Bone marrow smear · cell of interest centered in the field.
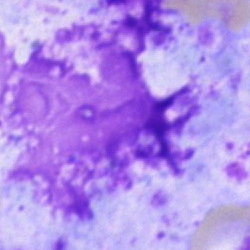 Cell type — artifact.